Bone marrow smear: 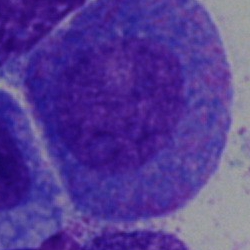

Impression — promyelocyte.